Peripheral blood film.
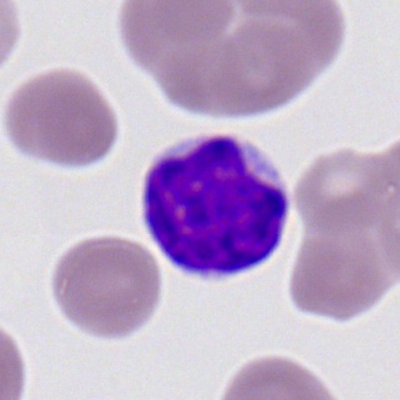

The cell is typical lymphocyte.